Bone marrow smear — 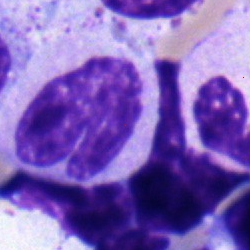Q: Identify the cell.
A: It is a band-form neutrophil.